40× objective, oil immersion. Bone marrow smear. 250×250:
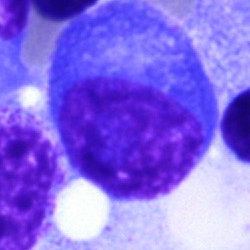 Specimen: bone marrow smear.
Morphological class: plasmacyte.
Lineage: lymphoid.